Bone marrow aspirate smear.
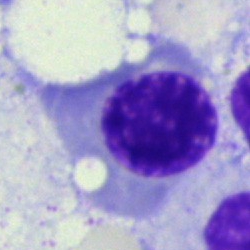
Nucleated red blood cell.